Peripheral blood smear.
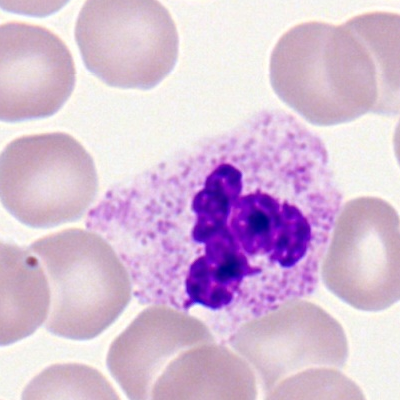Showing a neutrophil (segmented).